250×250 · cropped around one cell · bone marrow aspirate smear
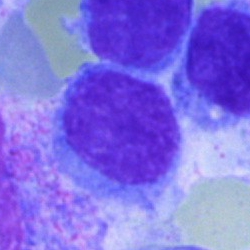 Morphological class: lymphocyte.